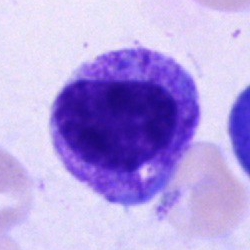This is a myelocyte.